Bone marrow smear:
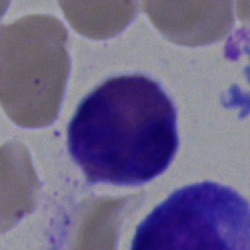

Cell type: eosinophil.